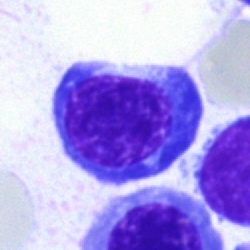Classification: nucleated red blood cell.